Bone marrow aspirate smear; 250 by 250 pixels:
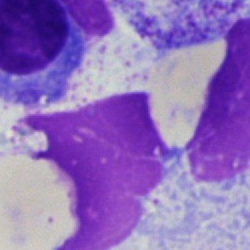 An artefact.